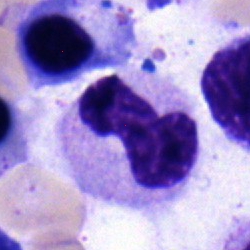
Q: Which cell type is shown here?
A: A band neutrophil.